40× oil immersion; bone marrow aspirate smear.
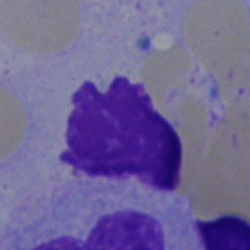 Cell: artefact.